Bone marrow aspirate smear:
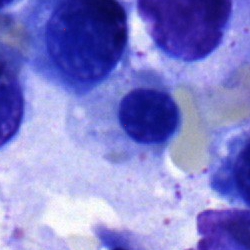 Q: What type of cell is this?
A: Erythroblast.